May-Grünwald-Giemsa/Pappenheim stain; bone marrow aspirate smear:
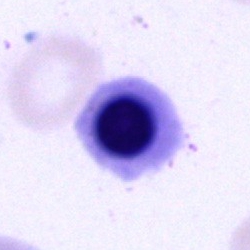 Q: Which cell type is shown here?
A: Nucleated red cell.